Bone marrow aspirate smear:
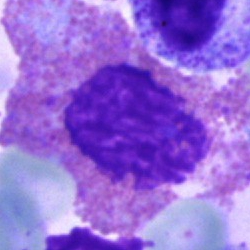

Impression → eosinophilic granulocyte.